Bone marrow aspirate smear.
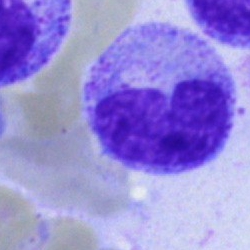

Impression — metamyelocyte.